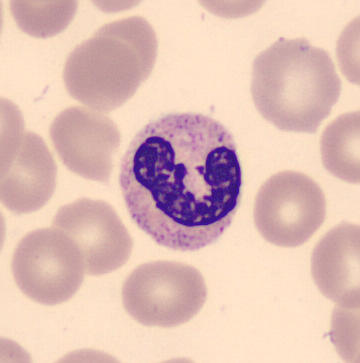
Q: What is this?
A: A neutrophil (segmented).